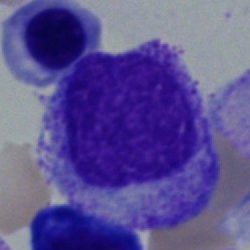
{"cell_type": "myelocyte", "lineage": "myeloid"}